Peripheral blood film — 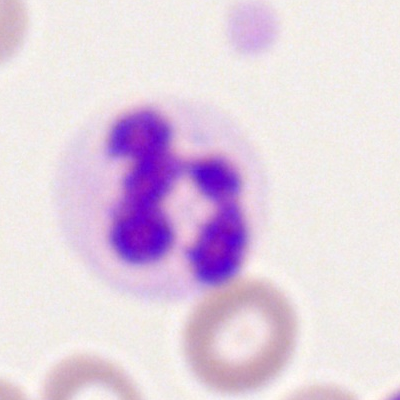A segmented neutrophil.